Brightfield microscopy, 40× oil immersion · bone marrow aspirate smear:
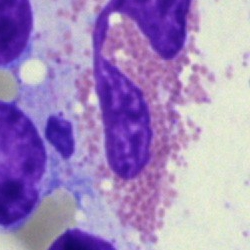The cell type is eosinophilic granulocyte.